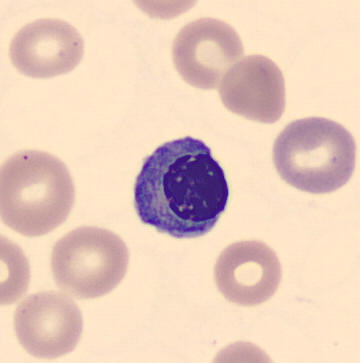Q: What is this?
A: This is a nucleated red blood cell.
Peripheral blood smear.